Bone marrow smear:
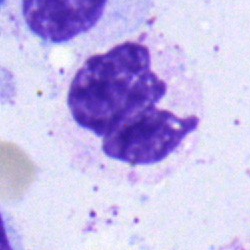

Q: Which cell type is shown here?
A: A neutrophil (segmented).